MGG-stained. Brightfield, 40× oil-immersion objective. Bone marrow aspirate smear:
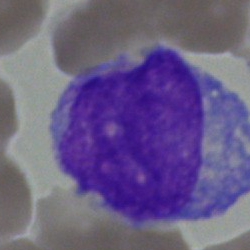Morphological class: monocyte.